Bone marrow aspirate smear:
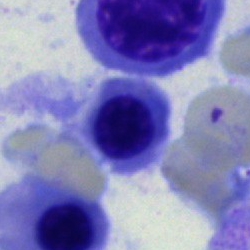 Classification — normoblast.